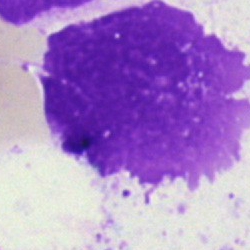
Q: What is shown here?
A: This is an artifact.